Bone marrow aspirate smear — 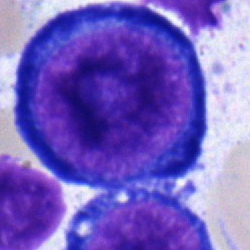 Q: Which cell type is shown here?
A: A pronormoblast.